Bone marrow smear. Image size 250×250. 40× objective, oil immersion:
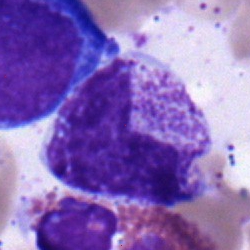
The morphological class is polymorphonuclear neutrophil.